Cropped around one cell; bone marrow aspirate smear; 40× oil immersion:
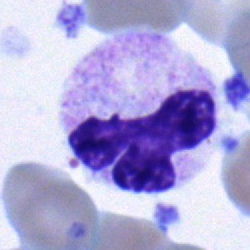
{"cell_type": "segmented neutrophil", "lineage": "myeloid"}